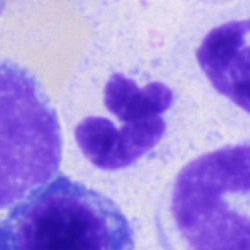
Specimen: bone marrow aspirate smear.
Cell: neutrophil (segmented).
Lineage: myeloid.